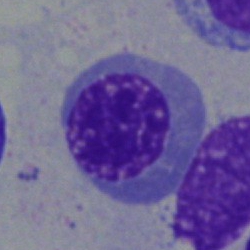Specimen: bone marrow aspirate smear.
Cell: nucleated red blood cell.